Single-cell crop; 250×250; bone marrow aspirate smear: 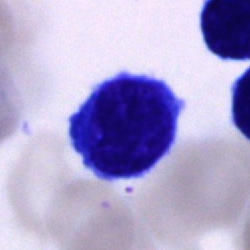 Morphology consistent with a lymphocyte.